MGG-stained · 250×250 · bone marrow smear — 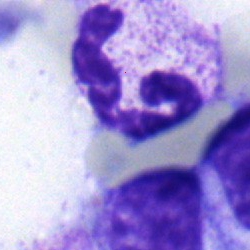This is a polymorphonuclear neutrophil.